Bone marrow aspirate smear — 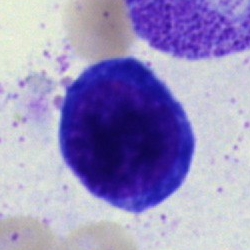Morphology → nucleated red cell.